250×250 px · bone marrow smear: 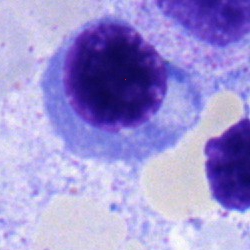
The cell is nucleated red blood cell.